Bone marrow smear · 250 by 250 pixels: 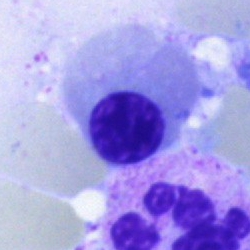 Morphology consistent with an erythroblast.